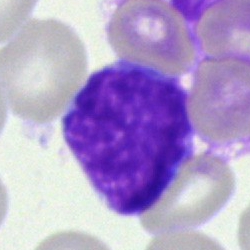 Q: What is shown here?
A: It is a blast.